MGG-stained; bone marrow smear:
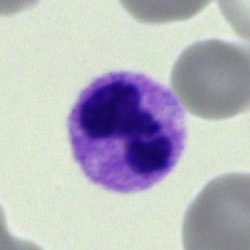

Morphological class: segmented neutrophil.